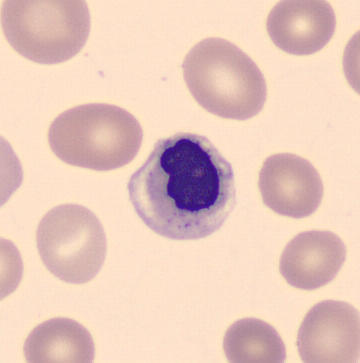 Image: Peripheral blood film.
Cell at the center identified as an erythroblast.